Bone marrow aspirate smear — 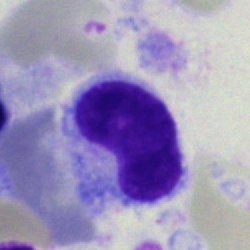

{"cell_type": "hairy cell", "lineage": "lymphoid"}